Peripheral blood smear.
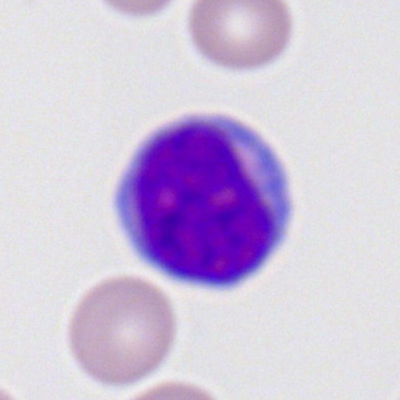
Cell type = lymphocyte.